Bone marrow aspirate smear; 40× objective, oil immersion.
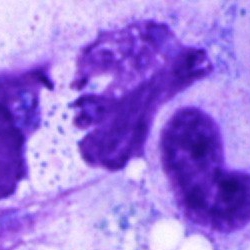 {"cell_type": "artefact"}